250×250 px. Cell of interest centered in the field. Bone marrow aspirate smear
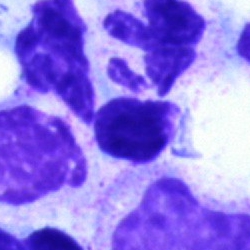 Q: What is shown here?
A: This is an artifact.